Bone marrow aspirate smear; cell of interest centered in the field — 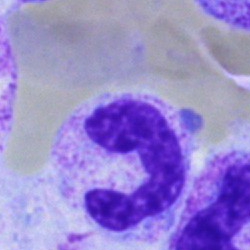 Q: What is shown here?
A: Neutrophil (segmented).